400×400 · peripheral blood smear
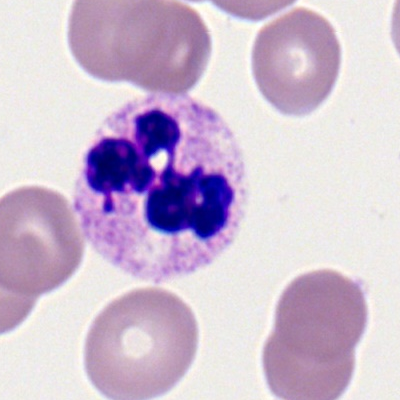
Morphological class: polymorphonuclear neutrophil.